May-Grünwald-Giemsa stain; bone marrow aspirate smear; 40× objective, oil immersion:
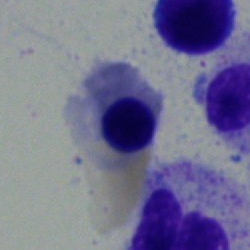Impression — normoblast.